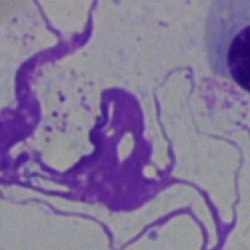

Specimen: bone marrow aspirate smear.
Cell type: artifact.